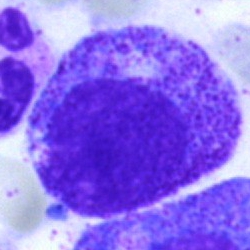 A myelocyte on a bone marrow smear.